Bone marrow smear
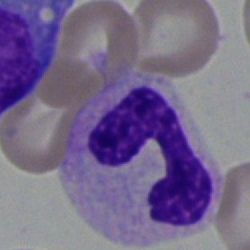
Q: What cell is this?
A: Segmented neutrophil.